40× oil immersion · May-Grünwald-Giemsa/Pappenheim stain · bone marrow aspirate smear:
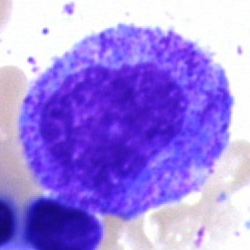
Cell: progranulocyte.